Brightfield, 40× oil-immersion objective; bone marrow aspirate smear: 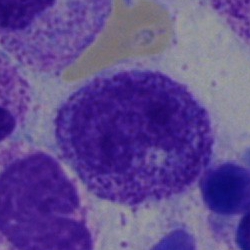Morphology consistent with a metamyelocyte.